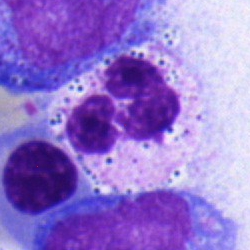Morphology consistent with a neutrophil (segmented).